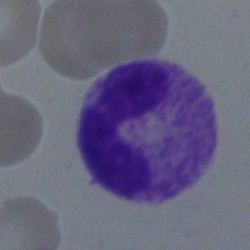 Single-cell crop from a bone marrow smear: stab cell.